Bone marrow aspirate smear:
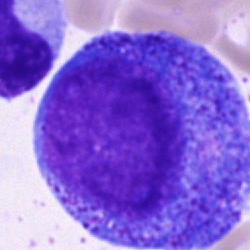
Cell type: promyelocyte.